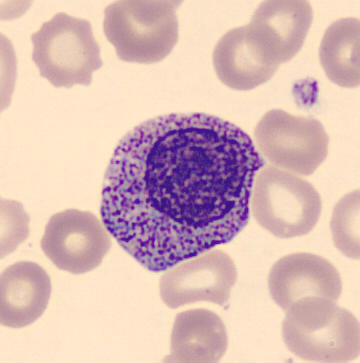 Identified as a myelocyte. Peripheral blood smear. Automated cell imaging (CellaVision DM96). MGG-stained.